100× oil immersion. Field centered on one cell. Peripheral blood smear — 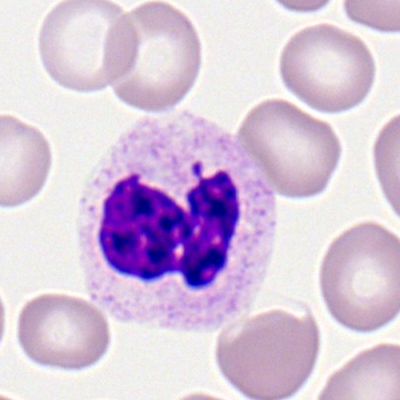

Q: Identify the cell.
A: It is a polymorphonuclear neutrophil.